Field centered on one cell. Bone marrow smear — 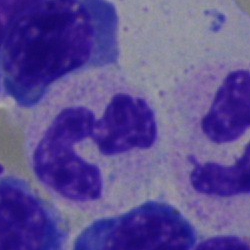

Q: What cell is this?
A: It is a segmented neutrophil.